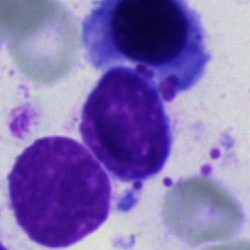{"cell_type": "artifact"}